250×250. Field centered on one cell. Bone marrow aspirate smear.
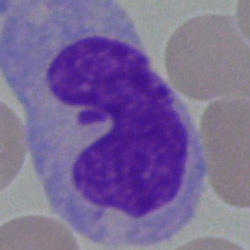The cell is monocyte.